Bone marrow aspirate smear · 250×250 px · cropped around one cell
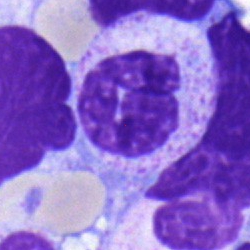 Morphology — band neutrophil.